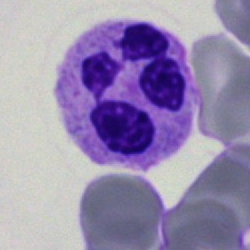
Morphology consistent with a segmented neutrophil.